Bone marrow smear. 250 by 250 pixels. MGG-stained
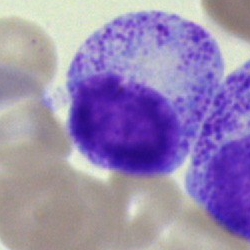 Q: What is shown here?
A: It is a myelocyte.